Peripheral blood film:
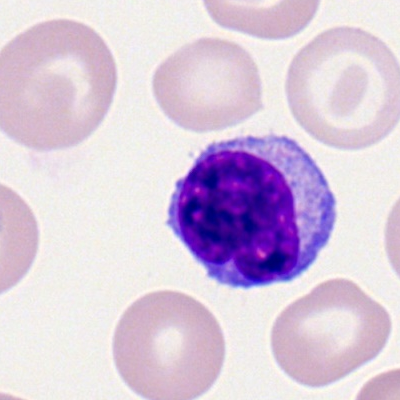 Cell type — lymphocyte.